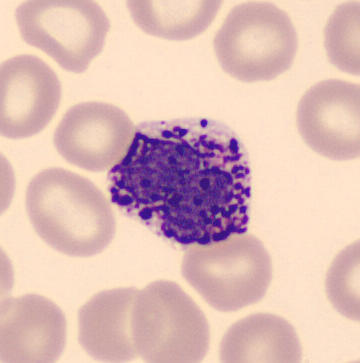
Cell — basophilic granulocyte.